Bone marrow smear: 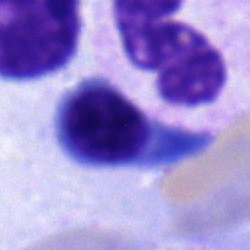Morphology consistent with a nucleated red blood cell.